Bone marrow smear · 250×250:
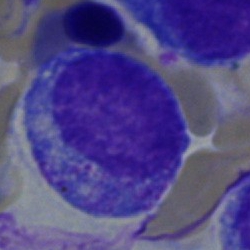
Q: What cell is this?
A: It is a myelocyte.